Brightfield microscopy, 40× oil immersion; MGG-stained; bone marrow smear.
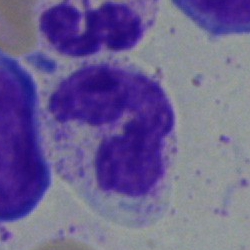Impression → band-form neutrophil.